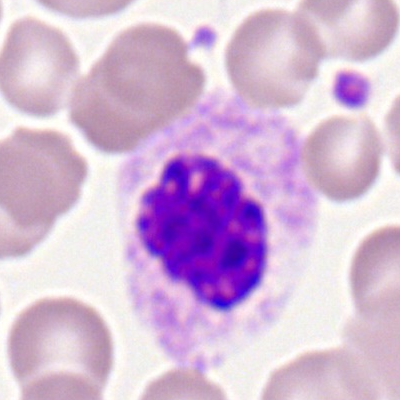

Single-cell crop from a peripheral blood smear: neutrophil (segmented).